Bone marrow aspirate smear.
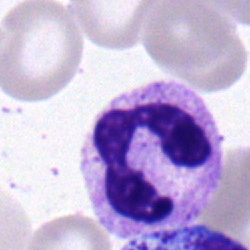 {"cell_type": "polymorphonuclear neutrophil", "lineage": "myeloid"}